Bone marrow aspirate smear:
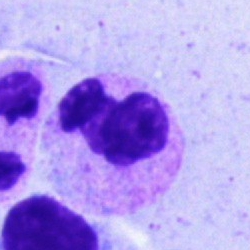 The cell shown is a polymorphonuclear neutrophil.